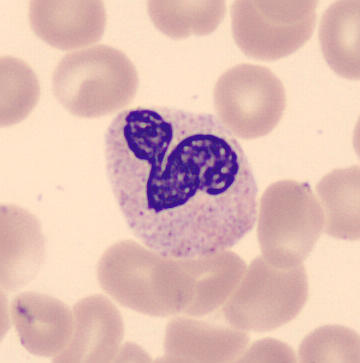Peripheral blood film. A polymorphonuclear neutrophil.